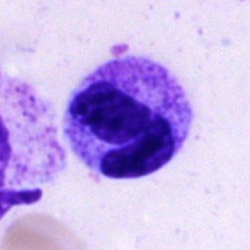 Segmented neutrophil.